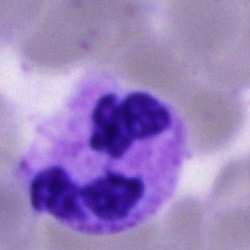 Q: Identify the cell.
A: It is a segmented neutrophil.